MGG-stained. Bone marrow aspirate smear: 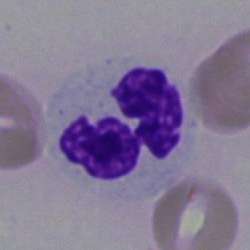

Cell = neutrophil (segmented).